Bone marrow smear: 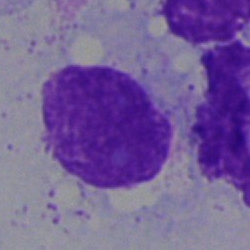 Morphology → artefact.